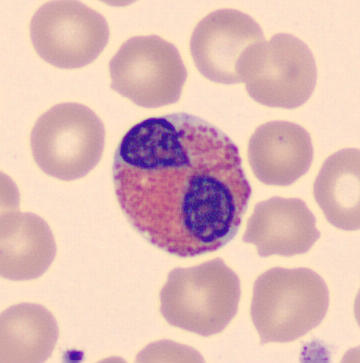

Image: Peripheral blood smear.

Classification: eosinophilic granulocyte.